Peripheral blood film · cropped around one cell.
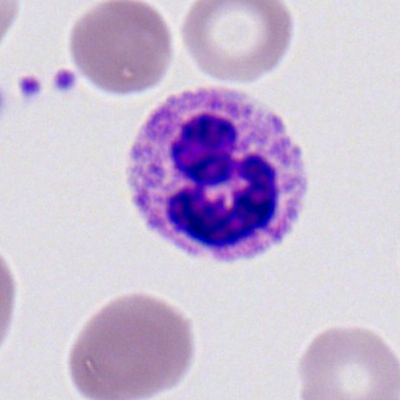

Q: What is the morphological classification of this cell?
A: A neutrophil (segmented).